Bone marrow aspirate smear · cell of interest centered in the field:
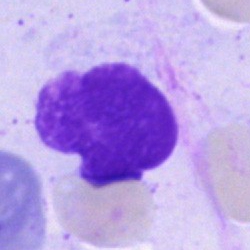
Artifact.